Peripheral blood smear; Romanowsky-type stain — 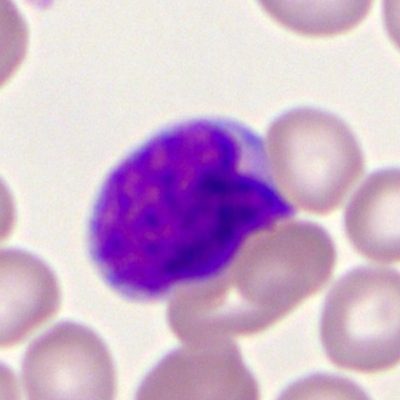 Impression → myeloblast.